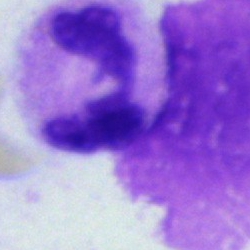
Q: Which cell type is shown here?
A: This is a polymorphonuclear neutrophil.